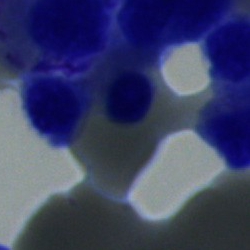
Cell = erythroblast.